Bone marrow smear
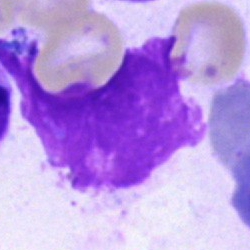

Morphological class = artefact.